Bone marrow smear
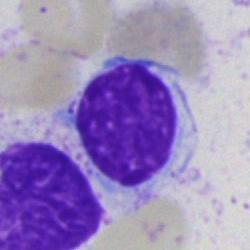Morphological class — lymphocyte.